M8 digital microscope (Precipoint), 100× oil immersion · cropped around one cell · peripheral blood film:
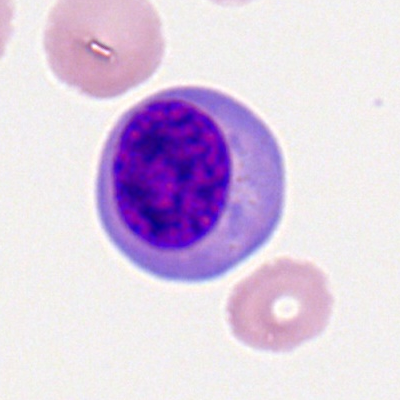 Cell at the center identified as a typical lymphocyte.